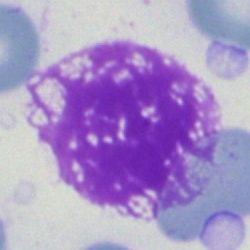

Cell: artefact.